Bone marrow smear
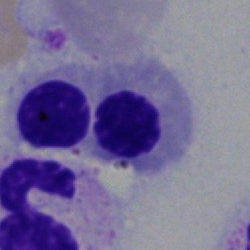

Q: What type of cell is this?
A: A nucleated red blood cell.